Bone marrow aspirate smear. Field centered on one cell. May-Grünwald-Giemsa stain.
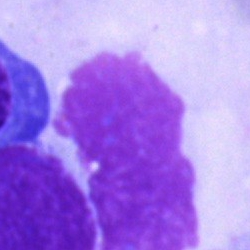
Specimen: bone marrow smear.
Cell type: artefact.